400×400 px; single-cell crop; peripheral blood film.
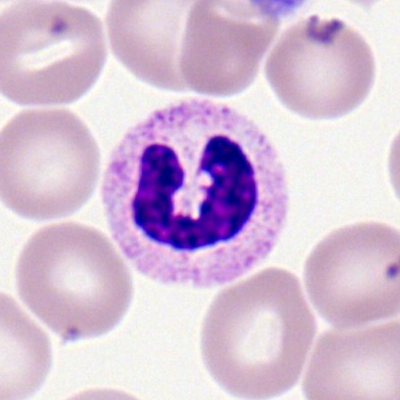

Impression — band neutrophil.